40× objective, oil immersion; bone marrow aspirate smear:
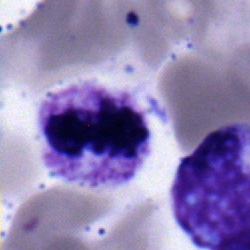{"cell_type": "neutrophil (segmented)", "lineage": "myeloid"}